Cell of interest centered in the field · bone marrow aspirate smear · brightfield microscopy, 40× oil immersion.
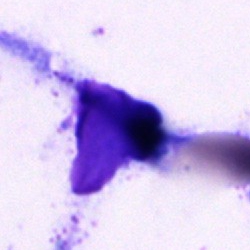 An artifact.